Bone marrow aspirate smear: 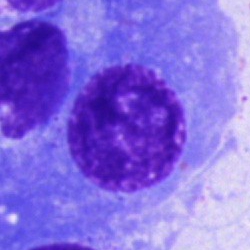
Q: Identify the cell.
A: A plasma cell.